Bone marrow aspirate smear · brightfield microscopy, 40× oil immersion — 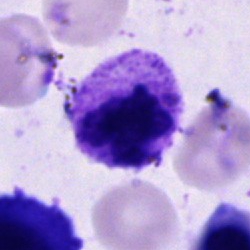The cell type is neutrophil (segmented).